MGG-stained · bone marrow smear · 40× objective, oil immersion.
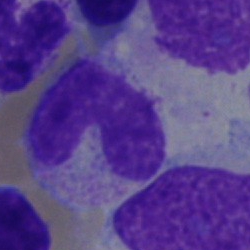 Morphology — band neutrophil.